Bone marrow smear:
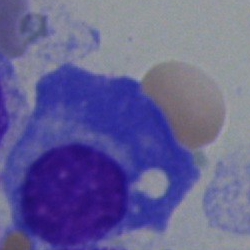

The cell type is plasmacyte.